Bone marrow smear.
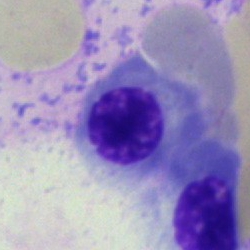
Q: Identify the cell.
A: Nucleated red cell.